Bone marrow aspirate smear:
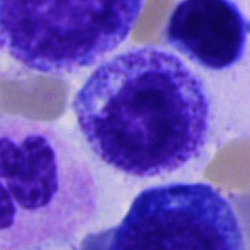Q: What cell is this?
A: This is a myelocyte.